Bone marrow aspirate smear:
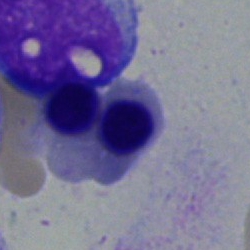
Classification = nucleated red cell.